Bone marrow aspirate smear: 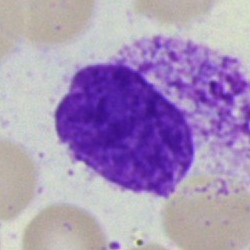

Artefact.